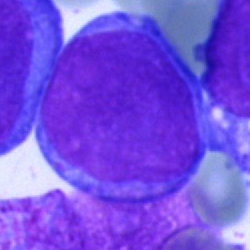

Cell: blast.